Bone marrow aspirate smear — 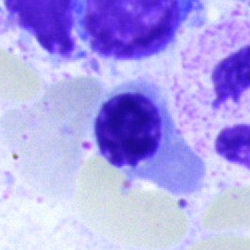
Impression → nucleated red blood cell.